Bone marrow smear; 40× oil immersion.
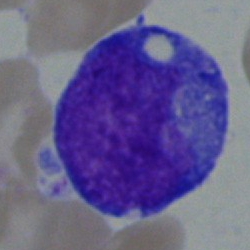Blast.